Cropped around one cell · bone marrow smear · 40× oil immersion: 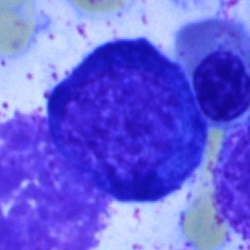The cell shown is a normoblast.